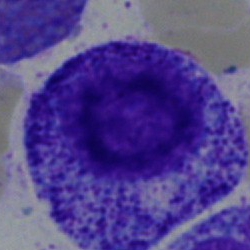 Classification — progranulocyte.